Single-cell crop. 40× objective, oil immersion. Bone marrow aspirate smear: 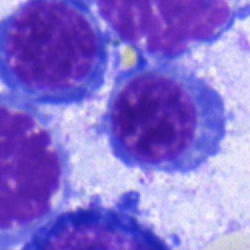Morphological class: nucleated red blood cell.